250 by 250 pixels; Pappenheim-stained; bone marrow aspirate smear
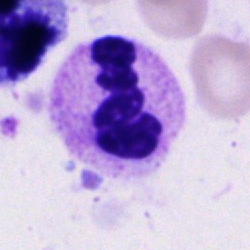
Specimen: bone marrow aspirate smear.
Morphological class: segmented neutrophil.
Lineage: myeloid.